250 by 250 pixels. Bone marrow aspirate smear. Brightfield, 40× oil-immersion objective:
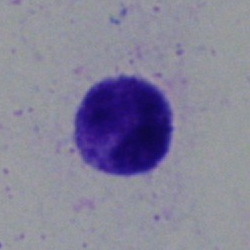
Specimen: bone marrow smear.
Classification: lymphocyte.